250×250 · bone marrow smear:
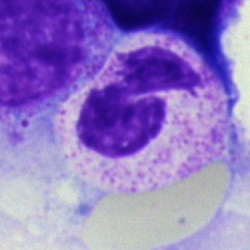 Specimen: bone marrow smear.
Cell: neutrophil (segmented).
Lineage: myeloid.